Field centered on one cell; bone marrow aspirate smear:
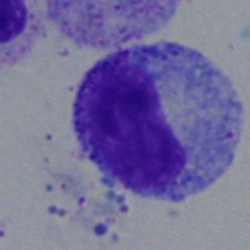Metamyelocyte.